Bone marrow smear:
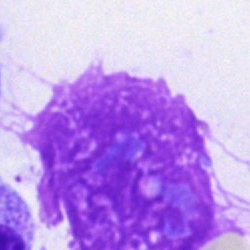
The cell shown is an artefact.